250 by 250 pixels. Cropped around one cell. Bone marrow aspirate smear
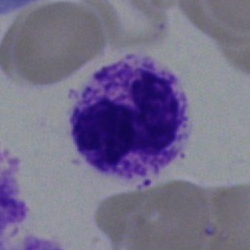

Polymorphonuclear neutrophil.